Bone marrow smear — 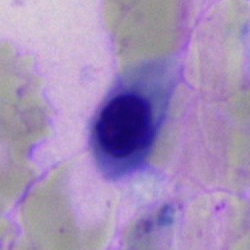

Cell = nucleated red cell.